Bone marrow smear; single-cell crop:
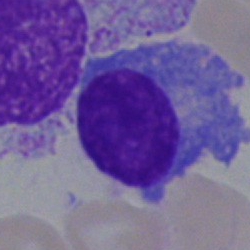Impression → plasma cell.